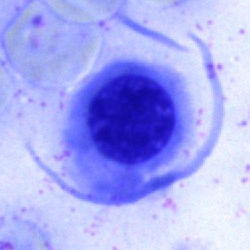
Q: What type of cell is this?
A: This is a normoblast.